Bone marrow smear
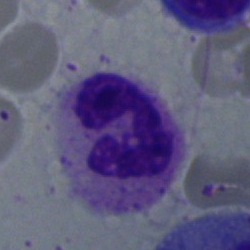

Morphology — neutrophil (segmented).